Bone marrow aspirate smear
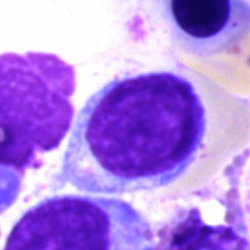
Cell type = lymphocyte.